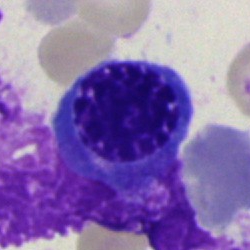
Morphological class: erythroblast.